Bone marrow smear.
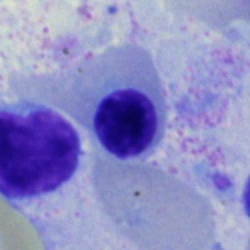 Morphology → erythroblast.